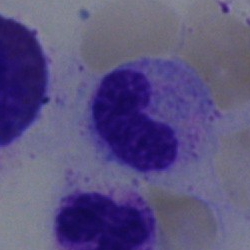
Q: What type of cell is this?
A: Band neutrophil.